Single-cell crop · bone marrow aspirate smear · Pappenheim-stained — 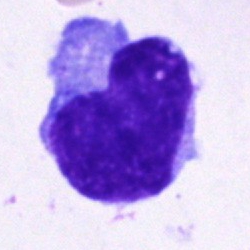

Morphological class — blast.